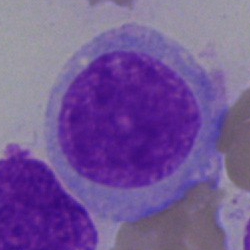 Bone marrow aspirate smear, cell at the center — blast cell.